Bone marrow smear; MGG-stained — 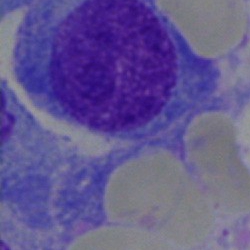 Q: Identify the cell.
A: It is a plasmacyte.